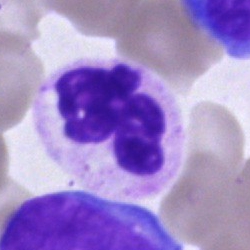

The cell shown is a polymorphonuclear neutrophil.